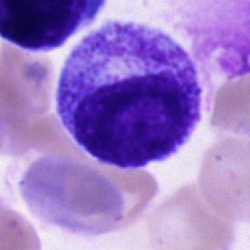
Q: Identify the cell.
A: This is a myelocyte.